Bone marrow smear:
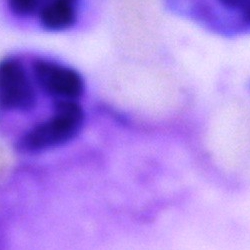

{"cell_type": "artifact"}